Bone marrow aspirate smear: 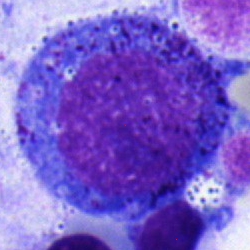
Impression — progranulocyte.